Bone marrow aspirate smear · brightfield microscopy, 40× oil immersion.
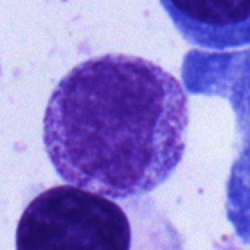Morphology — myelocyte.